Bone marrow smear. Field centered on one cell:
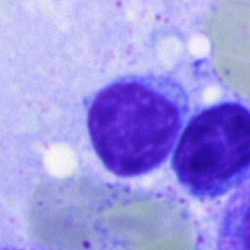
Morphology consistent with a lymphocyte.